Bone marrow smear.
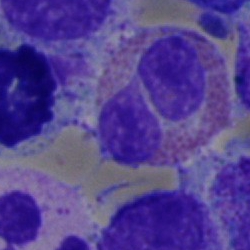 The classification is eosinophilic granulocyte.